May-Grünwald-Giemsa stain; bone marrow aspirate smear: 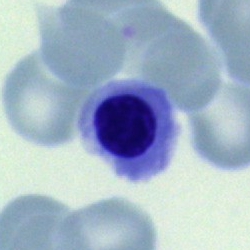 Cell: nucleated red cell.